Bone marrow smear.
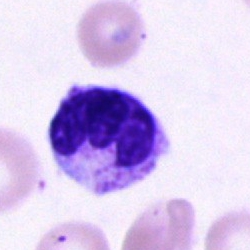

Cell at the center identified as a neutrophil (segmented).